Peripheral blood smear. Brightfield, 100× oil-immersion objective
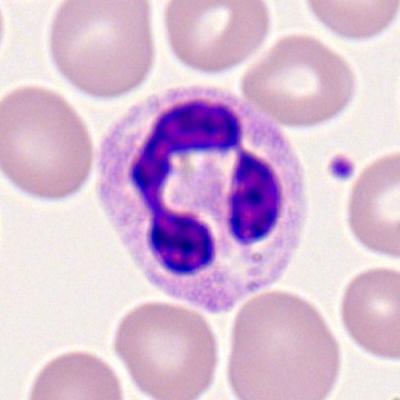
Impression — neutrophil (segmented).